40× oil immersion. May-Grünwald-Giemsa stain. Bone marrow smear
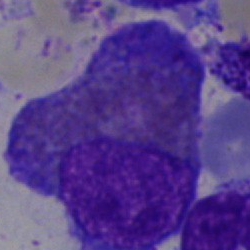 Cell: eosinophilic granulocyte.